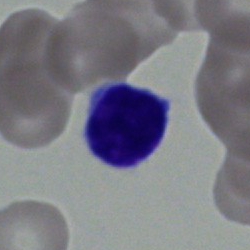 Morphology → lymphocyte.